Bone marrow smear — 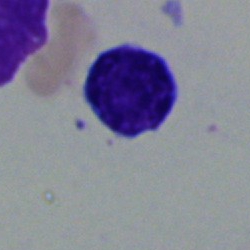
Q: What is the morphological classification of this cell?
A: A lymphocyte.